Bone marrow smear — 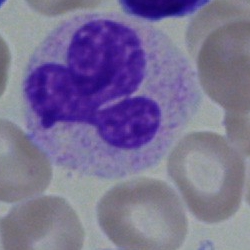

Specimen: bone marrow smear.
Cell: polymorphonuclear neutrophil.